Bone marrow aspirate smear. Image size 250×250 — 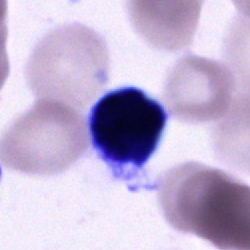

Morphology → unidentifiable cell.